Bone marrow smear — 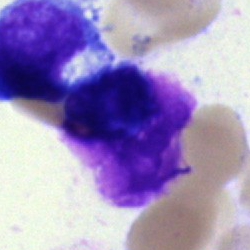Morphological class — artifact.